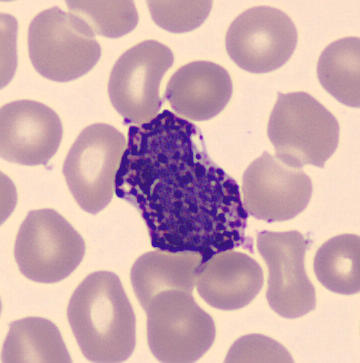

Morphology consistent with a basophilic granulocyte.
Preparation: Peripheral blood smear.